Bone marrow aspirate smear. May-Grünwald-Giemsa/Pappenheim stain
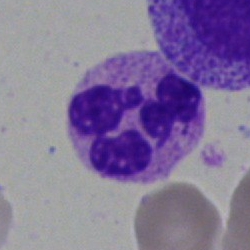 Impression — polymorphonuclear neutrophil.